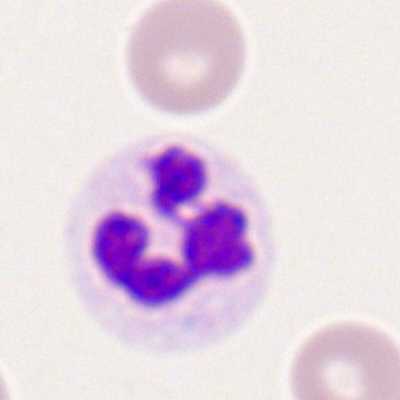 {"cell_type": "neutrophil (segmented)"}